Bone marrow aspirate smear
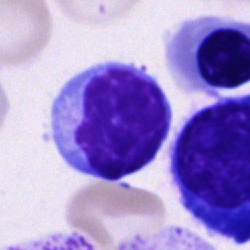 The morphological class is lymphocyte.